Bone marrow smear
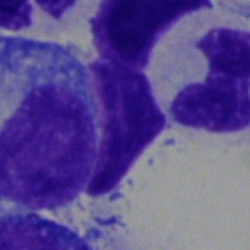 Morphological class: unidentifiable cell.